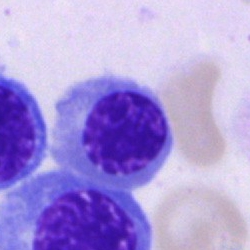
Classification — nucleated red cell.